Bone marrow smear. MGG-stained: 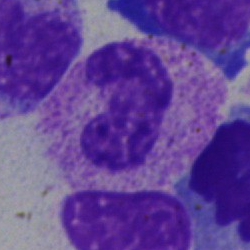Classification: neutrophil (band).